Bone marrow smear: 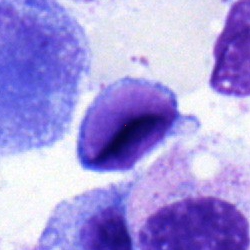
Specimen: bone marrow smear.
Morphological class: lymphocyte.